Bone marrow smear; brightfield microscopy, 40× oil immersion:
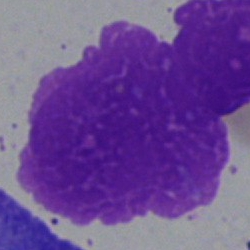
Artifact.